Cell of interest centered in the field. May-Grünwald-Giemsa/Pappenheim stain. Bone marrow smear: 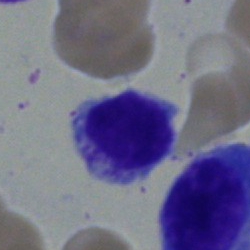The classification is erythroblast.